Bone marrow aspirate smear:
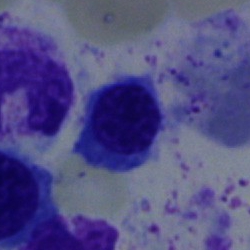Specimen: bone marrow aspirate smear.
Classification: erythroblast.